100× oil immersion. Peripheral blood film. Single-cell crop: 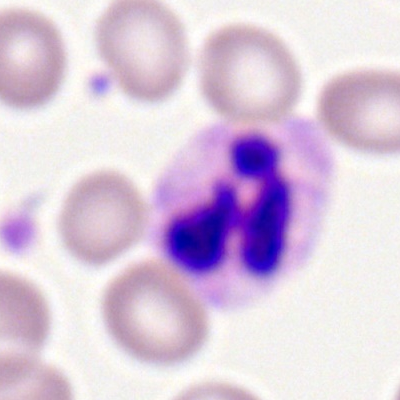

Specimen: peripheral blood smear.
Classification: polymorphonuclear neutrophil.
Lineage: myeloid.